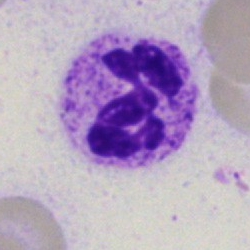

Cell: polymorphonuclear neutrophil.